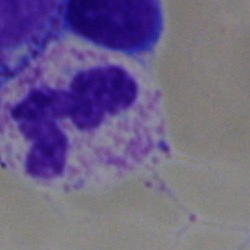A neutrophil (segmented).